40× objective, oil immersion · image size 250×250 · bone marrow aspirate smear.
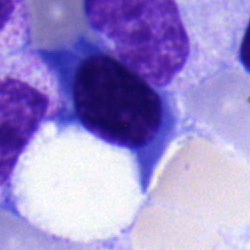Morphology consistent with a nucleated red cell.